Bone marrow aspirate smear:
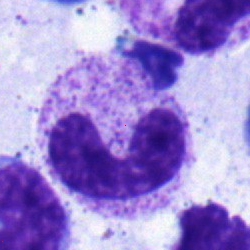Showing a neutrophil (band).